Bone marrow smear: 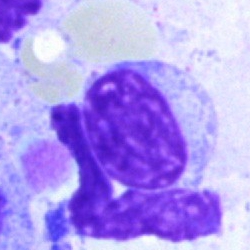The classification is artifact.